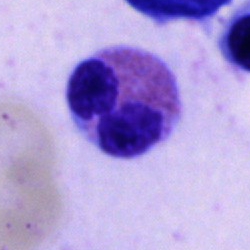Specimen: bone marrow aspirate smear.
Morphological class: eosinophilic granulocyte.